Bone marrow aspirate smear:
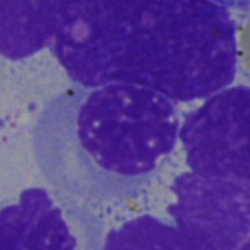

Morphology consistent with a nucleated red blood cell.